Bone marrow smear.
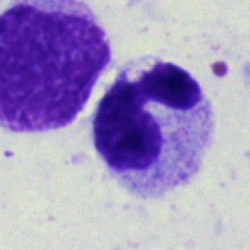The morphological class is polymorphonuclear neutrophil.